Bone marrow aspirate smear:
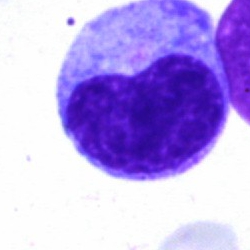
Morphology — metamyelocyte.